250×250; brightfield, 40× oil-immersion objective; bone marrow aspirate smear.
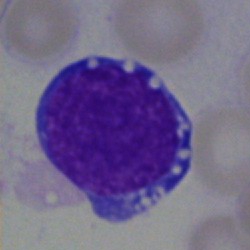
Specimen: bone marrow smear.
Classification: blast.